Bone marrow smear · Pappenheim-stained:
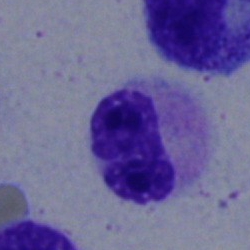 Morphological class: neutrophil (segmented).